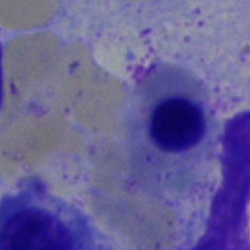Morphological class: nucleated red blood cell.